40× oil immersion; MGG-stained; bone marrow aspirate smear:
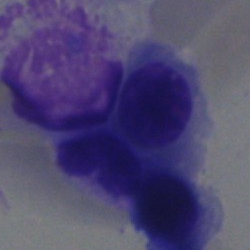
Morphology consistent with an artefact.